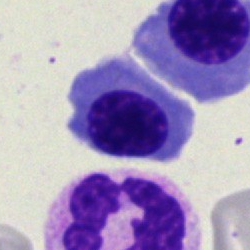 Morphological class = erythroblast.